Bone marrow aspirate smear; 40× oil immersion — 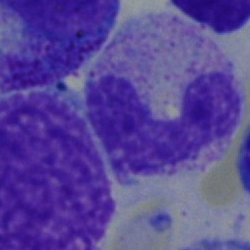
Impression — band neutrophil.